Bone marrow aspirate smear; 40× objective, oil immersion.
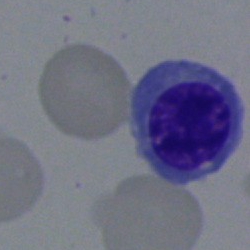
Morphology consistent with a normoblast.